40× objective, oil immersion. MGG-stained. Bone marrow aspirate smear
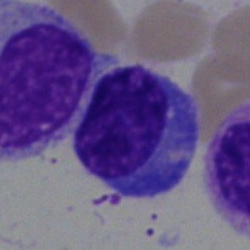 The morphological class is plasma cell.